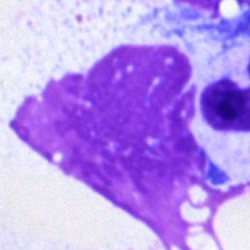 Specimen: bone marrow smear.
Morphological class: artefact.